Bone marrow smear — 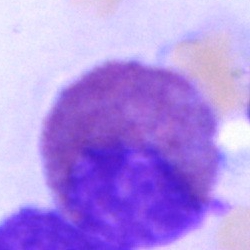

{"cell_type": "eosinophil"}